Bone marrow smear; 250×250
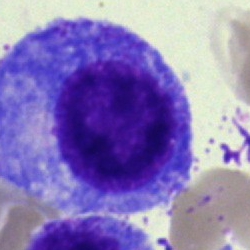

{"cell_type": "progranulocyte"}